Bone marrow smear. Single-cell crop: 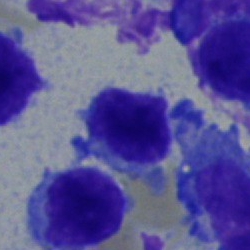
Morphology → lymphocyte.